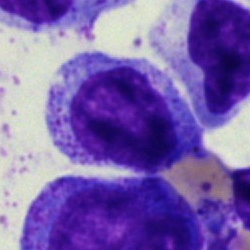 The morphological class is myelocyte.